Image size 250×250; cell of interest centered in the field; bone marrow smear:
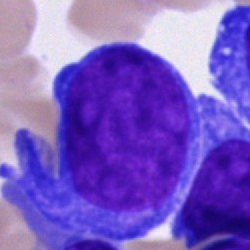 This is a blast cell.